Bone marrow smear · MGG-stained · brightfield microscopy, 40× oil immersion
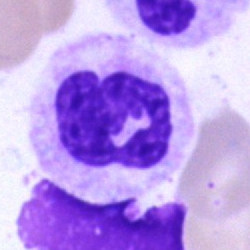
This is a polymorphonuclear neutrophil.